Bone marrow smear
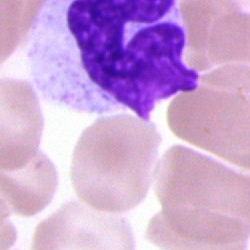 Q: What is the morphological classification of this cell?
A: This is a monocyte.